Bone marrow aspirate smear
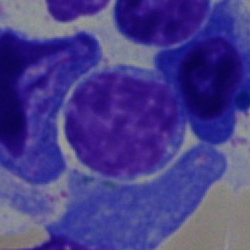 Q: What cell is this?
A: It is a lymphocyte.